Bone marrow smear.
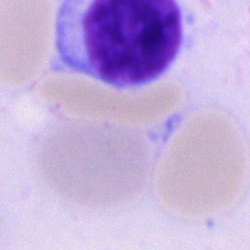The cell is lymphocyte.